Bone marrow aspirate smear · Pappenheim-stained
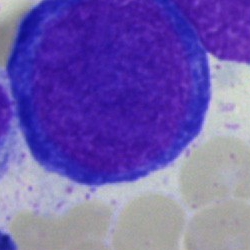 Specimen: bone marrow aspirate smear.
Cell: pronormoblast.